Single-cell crop · bone marrow smear:
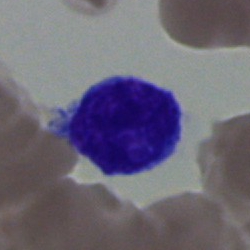
Morphology consistent with a lymphocyte.